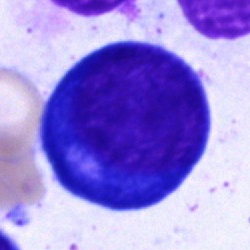 Morphological class = proerythroblast.